Bone marrow aspirate smear: 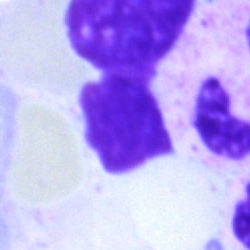

Specimen: bone marrow smear.
Cell: artifact.